250 by 250 pixels · bone marrow aspirate smear · field centered on one cell.
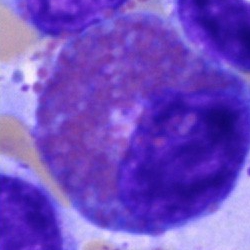The cell is eosinophil.